Bone marrow aspirate smear.
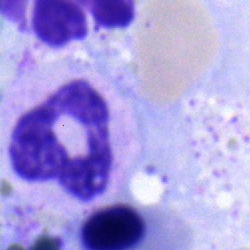
{"cell_type": "segmented neutrophil", "lineage": "myeloid"}